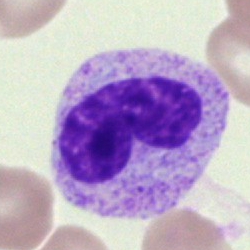

Cell at the center identified as a metamyelocyte.